Bone marrow smear:
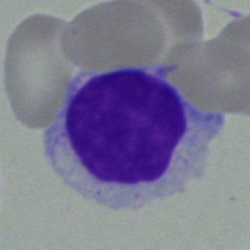
Cell type: lymphocyte.